Romanowsky stain; peripheral blood film: 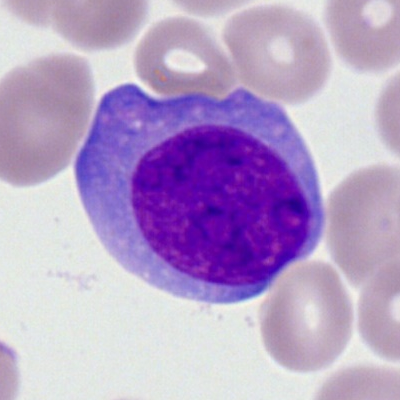

Myeloblast.